Bone marrow aspirate smear — 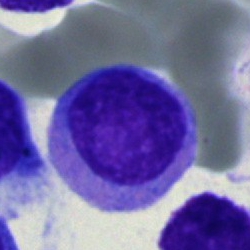

A blast.